Bone marrow smear. Pappenheim-stained:
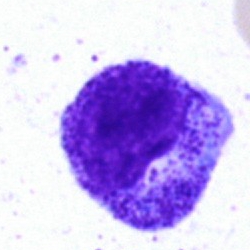 Morphology consistent with a progranulocyte.